Bone marrow aspirate smear
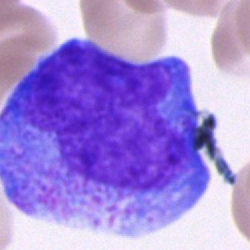{"cell_type": "promyelocyte"}